250×250 px · bone marrow aspirate smear:
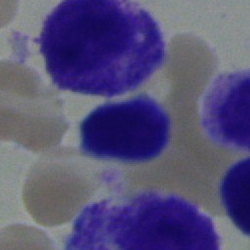 {"cell_type": "lymphocyte", "lineage": "lymphoid"}